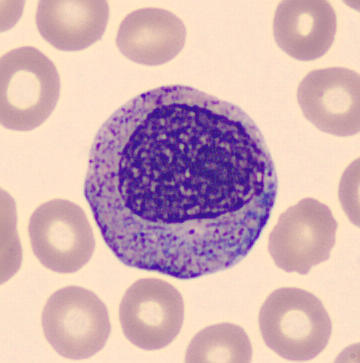 Peripheral blood smear.
Progranulocyte.